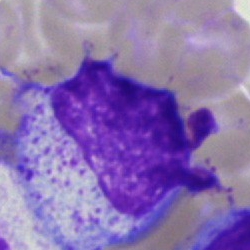

Morphology — myelocyte.